Peripheral blood film: 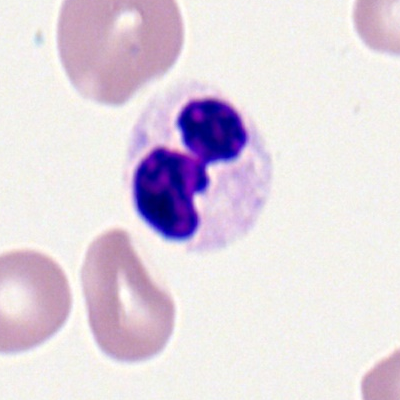

This is a neutrophil (segmented).